Image size 250×250. Bone marrow smear:
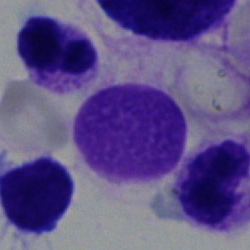 Specimen: bone marrow smear.
Classification: artifact.